Bone marrow aspirate smear — 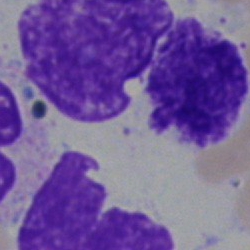

{"cell_type": "artifact"}